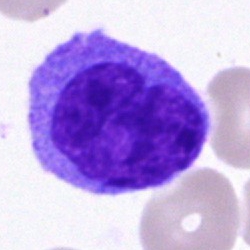The morphological class is monocyte.